Bone marrow smear:
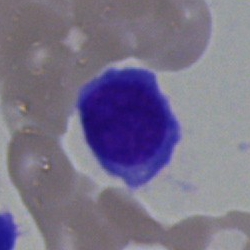
Classification = plasmacyte.